Bone marrow smear; May-Grünwald-Giemsa/Pappenheim stain; 250×250
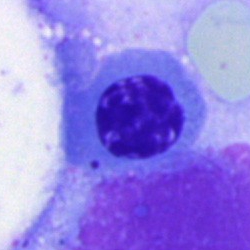
Showing an erythroblast.